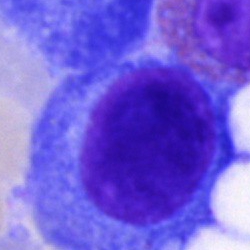
Specimen: bone marrow aspirate smear.
Cell type: plasma cell.
Lineage: lymphoid.